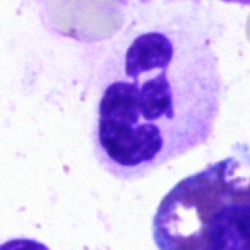 Q: What type of cell is this?
A: It is a polymorphonuclear neutrophil.